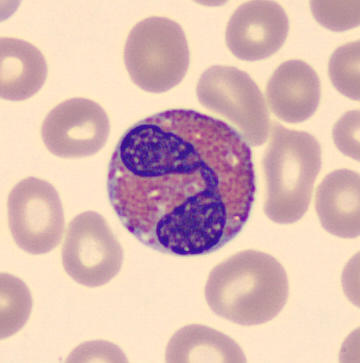
The cell shown is an eosinophil. Acquisition: Peripheral blood smear · single-cell crop · 360×363 px.